Brightfield microscopy, 40× oil immersion · bone marrow aspirate smear: 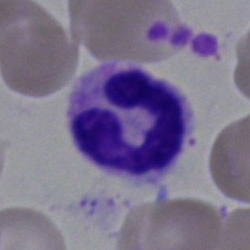
{"cell_type": "neutrophil (segmented)"}